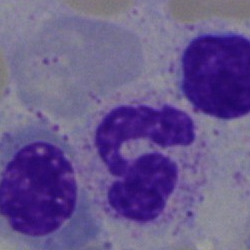{"cell_type": "polymorphonuclear neutrophil", "lineage": "myeloid"}